Brightfield, 40× oil-immersion objective. Bone marrow smear. Single-cell crop: 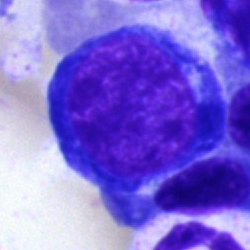

Showing a proerythroblast.